May-Grünwald-Giemsa stain; bone marrow smear:
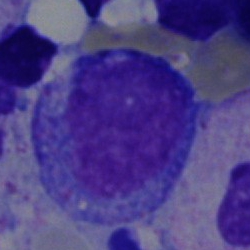 Specimen: bone marrow aspirate smear.
Morphological class: progranulocyte.